Peripheral blood film. CellaVision DM96 digital cell image: 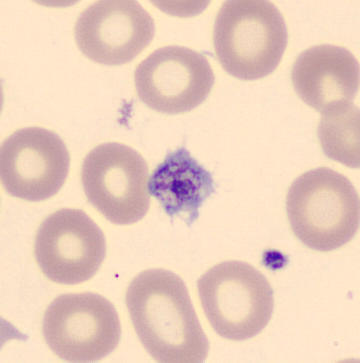
{"cell_type": "platelet"}